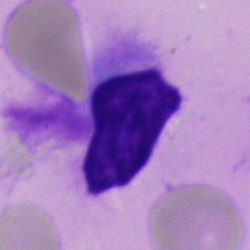

Single-cell crop from a bone marrow smear: artifact.